40× oil immersion; bone marrow aspirate smear; 250×250.
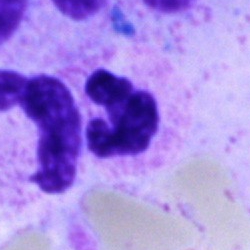

Cell at the center identified as a polymorphonuclear neutrophil.